Bone marrow aspirate smear. Cell of interest centered in the field. Brightfield microscopy, 40× oil immersion
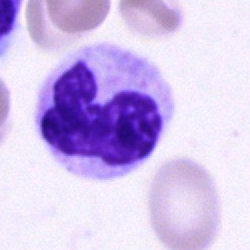Polymorphonuclear neutrophil.